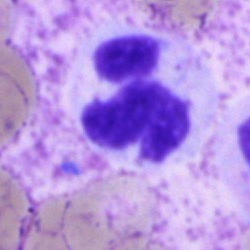
Morphology — polymorphonuclear neutrophil.